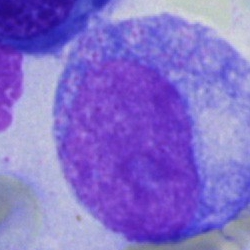 Morphology → promyelocyte.